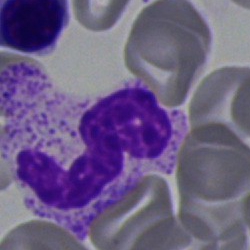 Impression — polymorphonuclear neutrophil.